Bone marrow smear
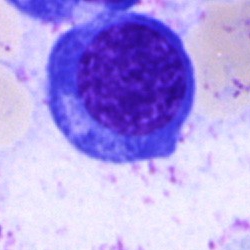

Impression → nucleated red cell.